Bone marrow aspirate smear: 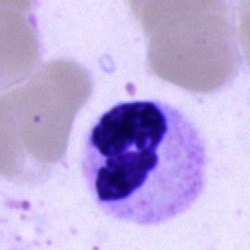Specimen: bone marrow aspirate smear.
Cell type: neutrophil (segmented).
Lineage: myeloid.